Bone marrow smear.
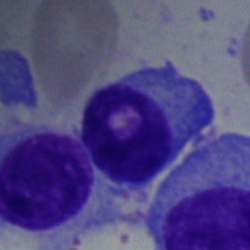
Morphology consistent with a plasma cell.